Bone marrow aspirate smear: 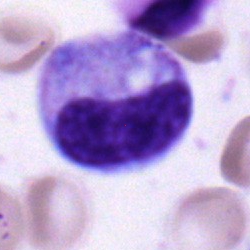
Classification: myelocyte.